Bone marrow smear.
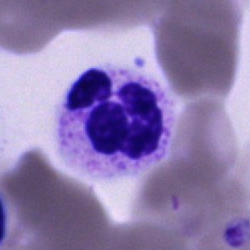
{"cell_type": "polymorphonuclear neutrophil", "lineage": "myeloid"}